Bone marrow smear:
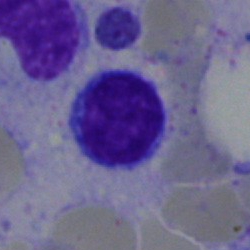Q: Which cell type is shown here?
A: It is a lymphocyte.